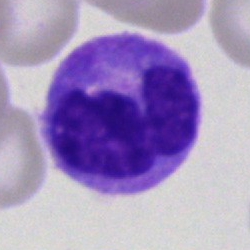 Q: Identify the cell.
A: Monocyte.